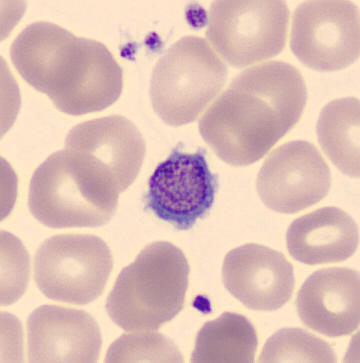 Morphological class: platelet (thrombocyte).